250×250 · single-cell crop · bone marrow smear.
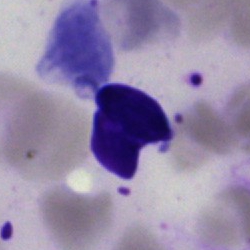 The cell shown is an artefact.